Bone marrow smear · May-Grünwald-Giemsa stain — 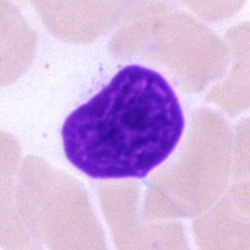

Morphology consistent with an artefact.